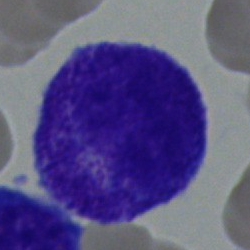{"cell_type": "promyelocyte", "lineage": "myeloid"}